Bone marrow aspirate smear:
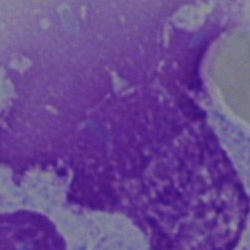Q: What is shown here?
A: It is an artefact.